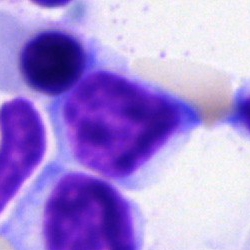

{"cell_type": "lymphocyte", "lineage": "lymphoid"}